Bone marrow aspirate smear:
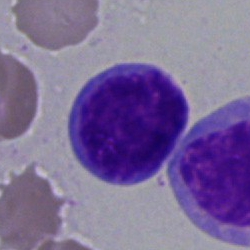Morphology consistent with a lymphocyte.